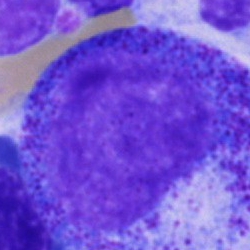 Specimen: bone marrow smear.
Cell: progranulocyte.
Lineage: myeloid.